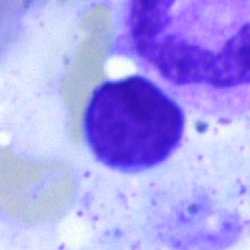

Showing a lymphocyte.